400×400 px · cell of interest centered in the field · peripheral blood film.
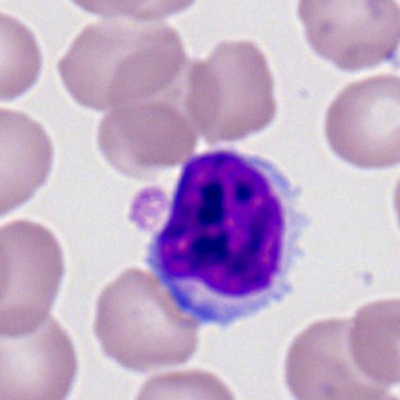

The classification is lymphocyte.